Bone marrow smear.
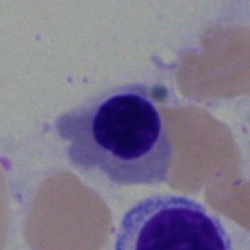
Showing a nucleated red blood cell.